MGG-stained; bone marrow aspirate smear: 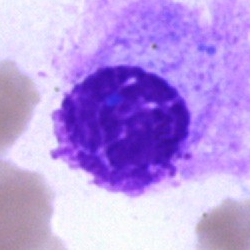Impression — artifact.